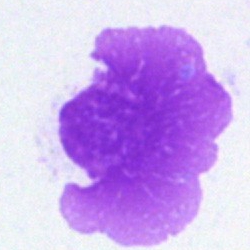 Morphological class = artefact.